40× oil immersion; May-Grünwald-Giemsa stain; bone marrow aspirate smear: 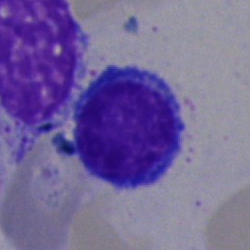 Morphology → lymphocyte.